Bone marrow smear.
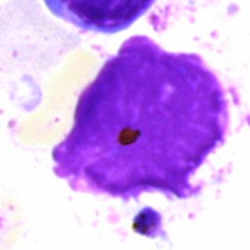Q: What is shown here?
A: This is an artefact.